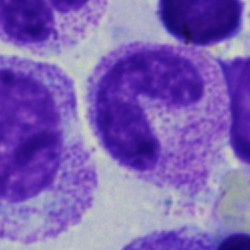 Classification = band neutrophil.